Single-cell crop · 400×400 · peripheral blood smear.
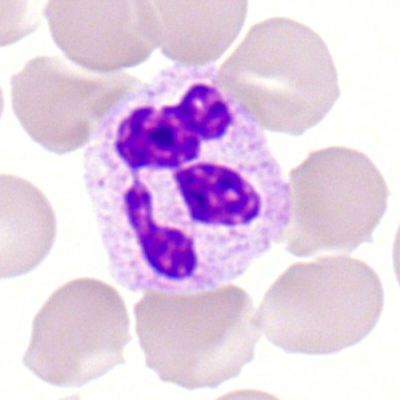

Cell at the center identified as a neutrophil (segmented).